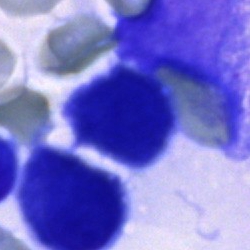

The cell shown is an artefact.